Peripheral blood smear:
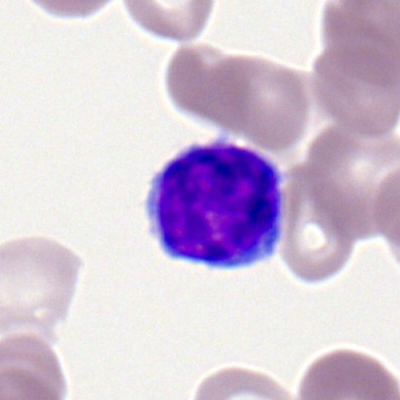 This is a lymphocyte.